Bone marrow aspirate smear:
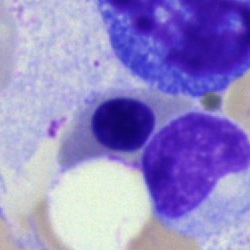The cell shown is an erythroblast.